Cell of interest centered in the field. Peripheral blood smear.
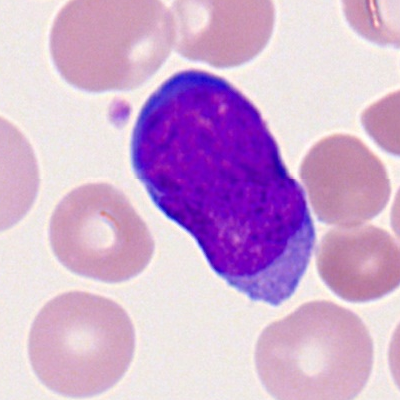 {"cell_type": "myeloblast", "lineage": "myeloid"}